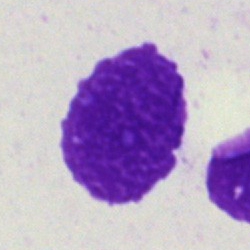

Cell: artefact.